Bone marrow smear.
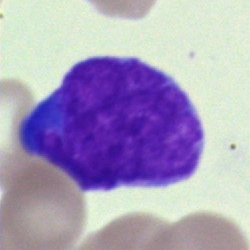 A blast cell.